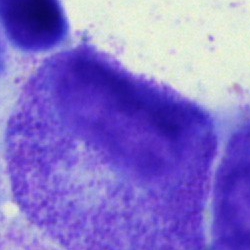
Specimen: bone marrow smear.
Classification: promyelocyte.